Bone marrow smear — 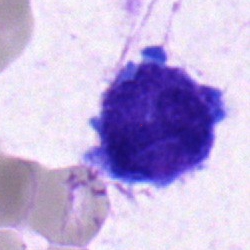
Cell = blast.